Bone marrow smear: 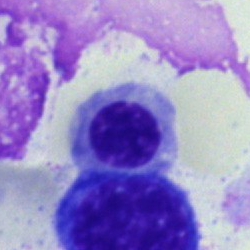 Q: What is shown here?
A: This is a nucleated red cell.